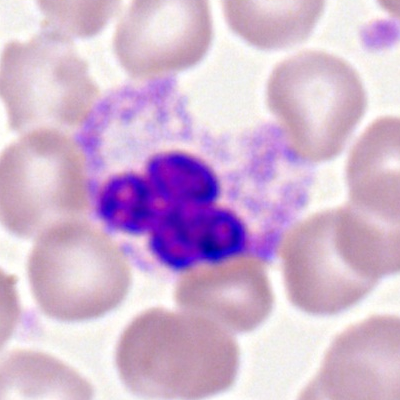Segmented neutrophil.